Peripheral blood smear — 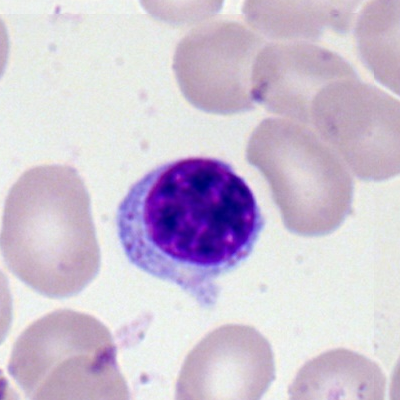 Morphology consistent with a lymphocyte.